Peripheral blood film. Image size 400×400
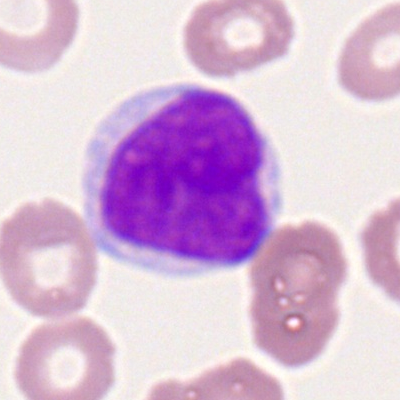
Q: What is the morphological classification of this cell?
A: This is a typical lymphocyte.